Bone marrow aspirate smear. Single-cell crop. MGG-stained
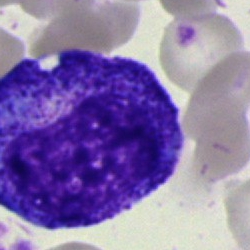The cell type is promyelocyte.